Bone marrow smear. Cell of interest centered in the field — 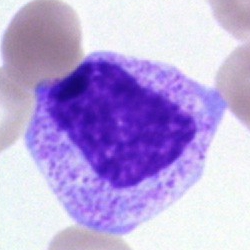 A myelocyte.